Bone marrow smear — 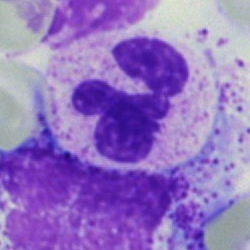 Morphology — neutrophil (segmented).